Cropped around one cell; Pappenheim-stained; bone marrow smear:
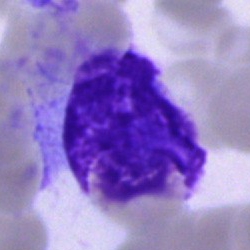

Unidentifiable cell.